Bone marrow aspirate smear · cropped around one cell:
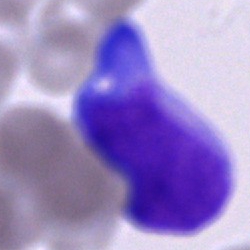Q: What is shown here?
A: This is an unidentifiable cell.